Bone marrow aspirate smear. Cell of interest centered in the field:
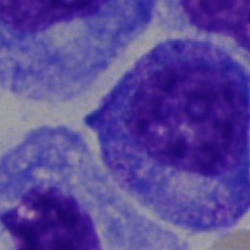
Morphology consistent with a promyelocyte.